Bone marrow aspirate smear; single-cell crop; 40× oil immersion
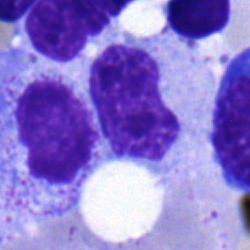
Impression — metamyelocyte.